Bone marrow aspirate smear · cell of interest centered in the field · 250×250.
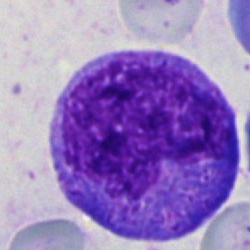 Showing a promyelocyte.